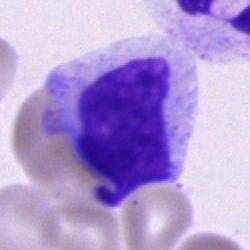
Cell = unidentifiable cell.